Bone marrow aspirate smear; 250×250 px; May-Grünwald-Giemsa/Pappenheim stain
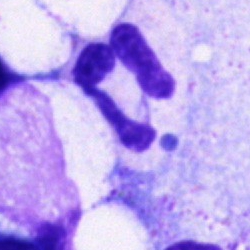The cell shown is a neutrophil (segmented).